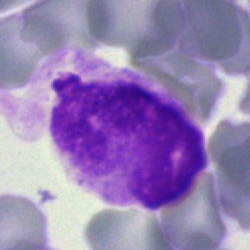 Specimen: bone marrow aspirate smear.
Morphological class: artefact.